Bone marrow smear: 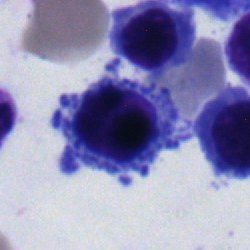
Cell: nucleated red cell.